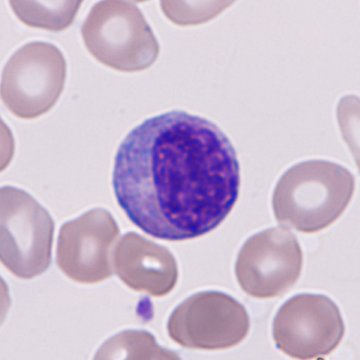

Image: May-Grünwald-Giemsa-stained; peripheral blood smear.
Q: What is the morphological classification of this cell?
A: An immature granulocyte (promyelocyte, myelocyte or metamyelocyte).